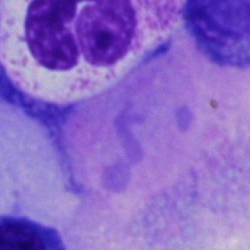The cell type is artifact.